May-Grünwald-Giemsa stain. Bone marrow smear. 250×250 — 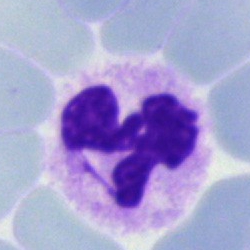 This is a polymorphonuclear neutrophil.